Brightfield microscopy, 40× oil immersion · bone marrow aspirate smear · May-Grünwald-Giemsa stain — 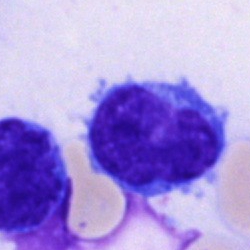The classification is lymphocyte.